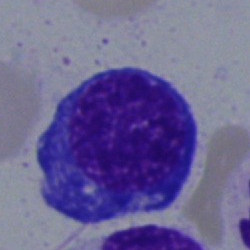

Q: What cell is this?
A: A nucleated red blood cell.